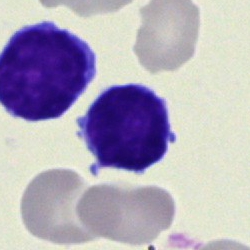 Impression → lymphocyte.